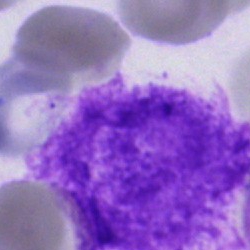Morphology consistent with an artifact.